Bone marrow aspirate smear.
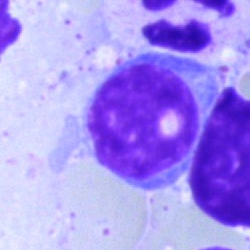
Lymphocyte.